Peripheral blood film · brightfield, 100× oil-immersion objective · cell of interest centered in the field — 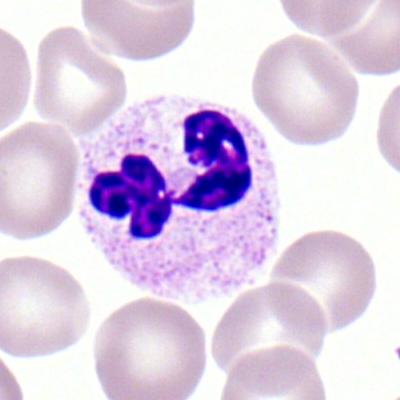
The cell shown is a neutrophil (segmented).